Bone marrow smear.
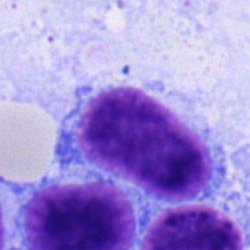 This is a lymphocyte.